250 by 250 pixels. Bone marrow smear: 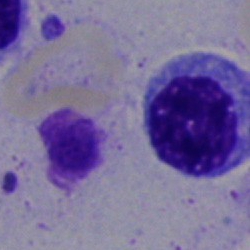
Cell at the center identified as an erythroblast.